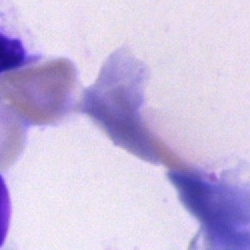 Morphology consistent with an artefact.